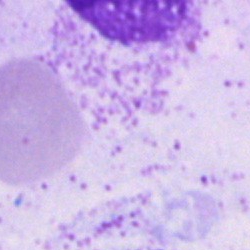 Morphology → artifact.